Bone marrow smear
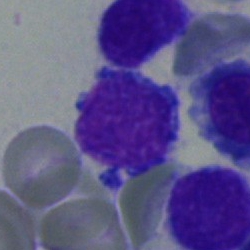

Impression → lymphocyte.